Image size 250×250. Bone marrow smear — 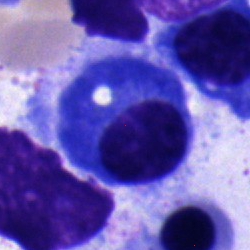Cell type — plasmacyte.